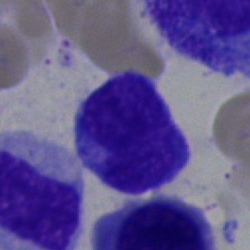 A lymphocyte on a bone marrow smear.